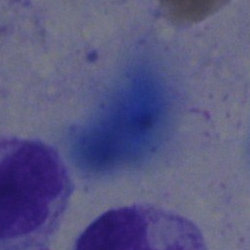 Q: What is shown here?
A: An artifact.